250 by 250 pixels · bone marrow aspirate smear:
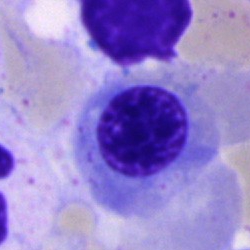
Morphology consistent with a nucleated red cell.